Peripheral blood smear.
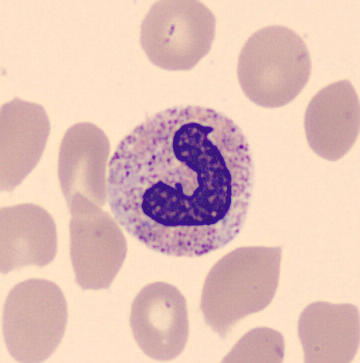 Cell type — band neutrophil.